Single-cell crop · MGG-stained · bone marrow smear: 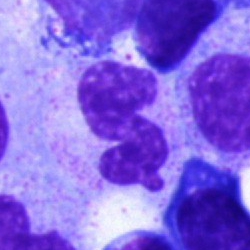 Q: Which cell type is shown here?
A: A segmented neutrophil.